Bone marrow aspirate smear · field centered on one cell · May-Grünwald-Giemsa stain: 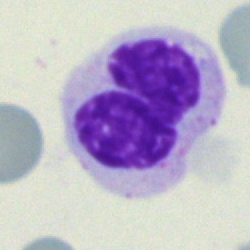Showing a neutrophil (band).